Field centered on one cell; bone marrow smear.
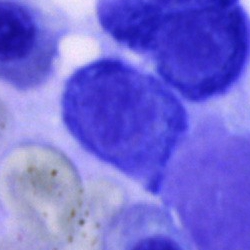

This is an artefact.